Bone marrow aspirate smear.
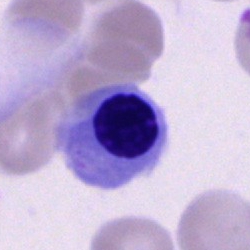Impression → normoblast.